Pappenheim-stained. Bone marrow aspirate smear — 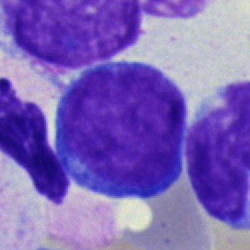 Specimen: bone marrow smear.
Classification: blast.